Peripheral blood smear:
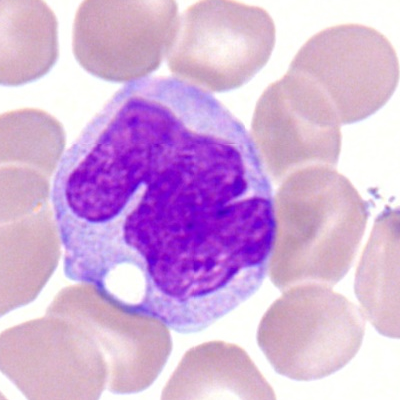
Specimen: peripheral blood film.
Cell type: monocyte.
Lineage: myeloid.